Bone marrow smear. Pappenheim-stained:
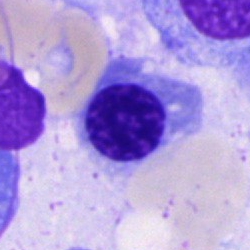
Specimen: bone marrow aspirate smear.
Morphological class: nucleated red cell.